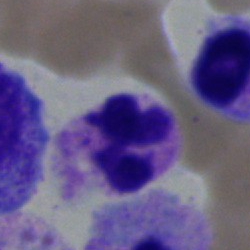

Specimen: bone marrow aspirate smear.
Morphological class: basophil.